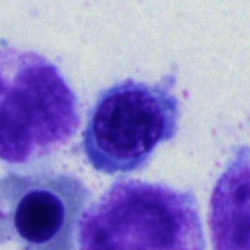
The classification is normoblast.